Bone marrow aspirate smear: 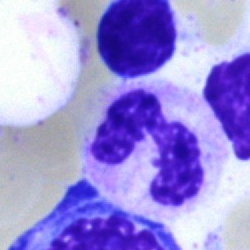 The classification is polymorphonuclear neutrophil.